Bone marrow aspirate smear — 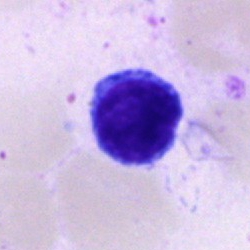

A lymphocyte.